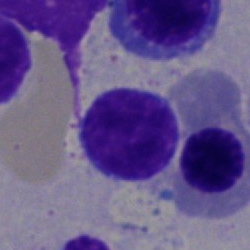
Specimen: bone marrow smear.
Cell type: lymphocyte.
Lineage: lymphoid.